Bone marrow aspirate smear.
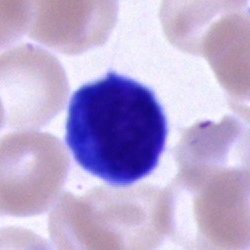
Morphology → unidentifiable cell.